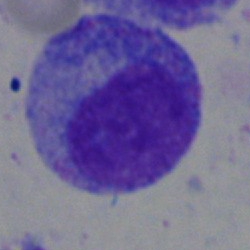Morphology → promyelocyte.